Bone marrow smear
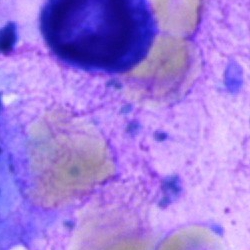
An artifact.